M8 digital microscope (Precipoint), 100× oil immersion. 400×400. Peripheral blood film: 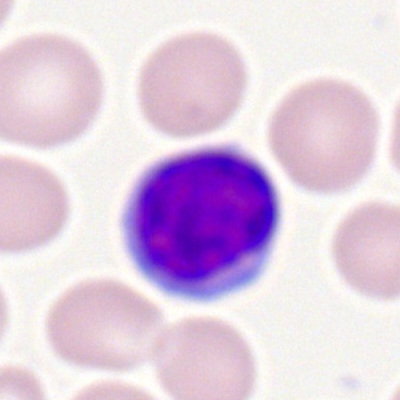Morphology — typical lymphocyte.